Bone marrow smear: 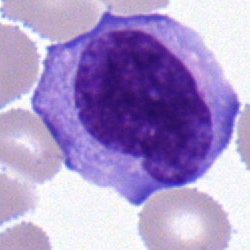
{"cell_type": "lymphocyte", "lineage": "lymphoid"}